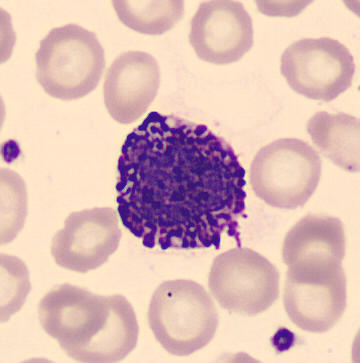
This is a basophil.

Peripheral blood smear.